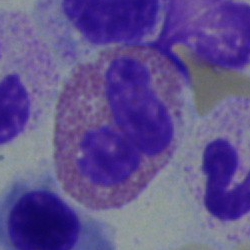

Bone marrow aspirate smear, cell at the center — eosinophilic granulocyte.